Peripheral blood smear
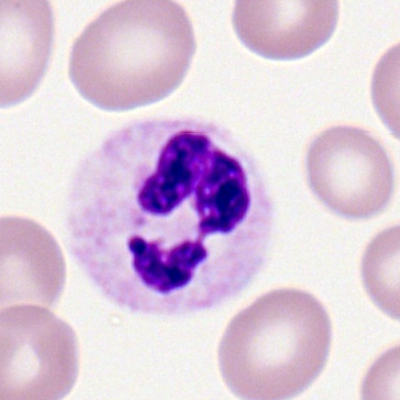Morphology consistent with a neutrophil (segmented).